Bone marrow smear: 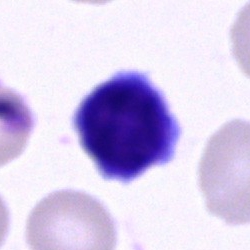The cell shown is a lymphocyte.